Image size 250×250; bone marrow smear:
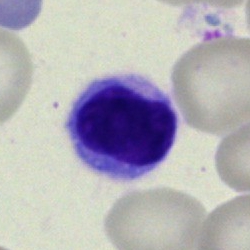

Morphology consistent with a lymphocyte.